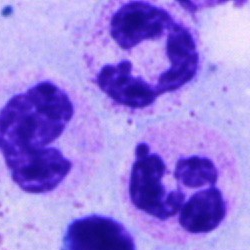

Specimen: bone marrow aspirate smear.
Cell type: polymorphonuclear neutrophil.
Lineage: myeloid.